Bone marrow smear; 40× oil immersion; MGG-stained: 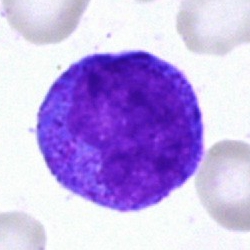

Impression → myelocyte.